Bone marrow aspirate smear:
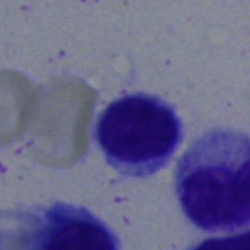{"cell_type": "lymphocyte", "lineage": "lymphoid"}